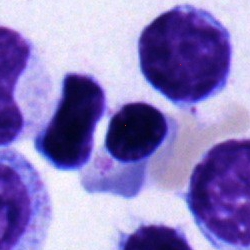Morphology → nucleated red cell.